Bone marrow aspirate smear:
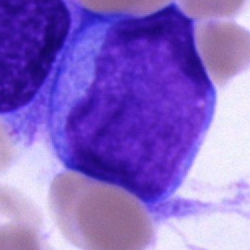Morphology consistent with a blast cell.